Bone marrow smear
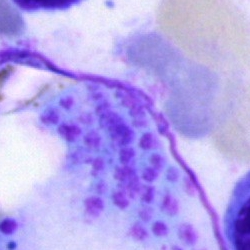Q: What is shown here?
A: This is an artifact.